Bone marrow smear:
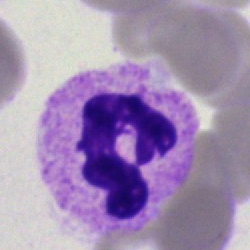

Q: What cell is this?
A: This is a neutrophil (segmented).